Cell of interest centered in the field · bone marrow aspirate smear.
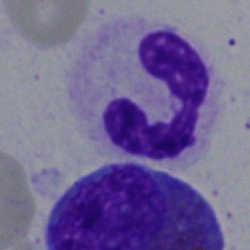

Showing a neutrophil (segmented).